Bone marrow smear.
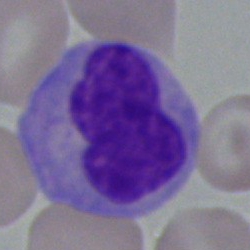

Showing a monocyte.